Bone marrow smear. Field centered on one cell.
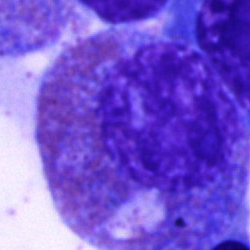
Q: What type of cell is this?
A: It is an eosinophil.